Peripheral blood film:
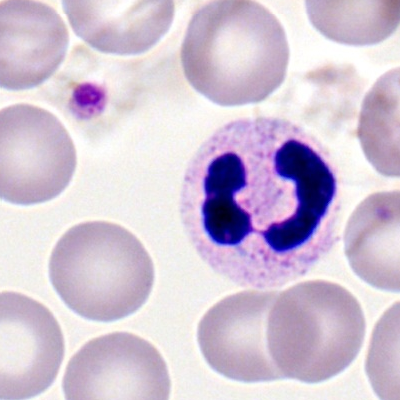

Specimen: peripheral blood film.
Classification: segmented neutrophil.
Lineage: myeloid.